250 by 250 pixels. Bone marrow smear.
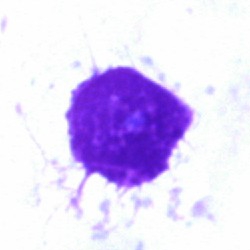Morphology consistent with an artifact.